Bone marrow smear. Field centered on one cell
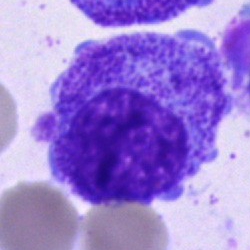
Morphological class: progranulocyte.